Bone marrow aspirate smear — 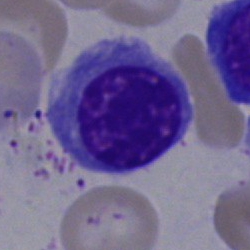Morphological class = normoblast.